Bone marrow smear — 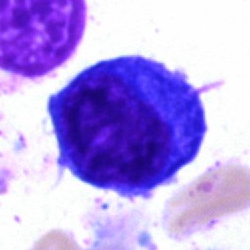
Q: Which cell type is shown here?
A: It is an erythroblast.